Peripheral blood smear: 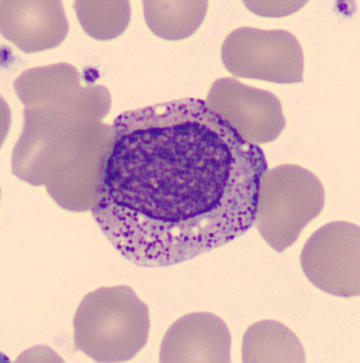
Classification — progranulocyte.